Bone marrow aspirate smear · 250 by 250 pixels · MGG-stained: 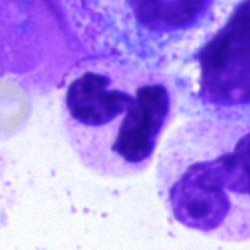

Morphology consistent with a segmented neutrophil.